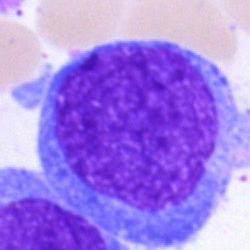

Bone marrow smear showing a blast.